Bone marrow aspirate smear
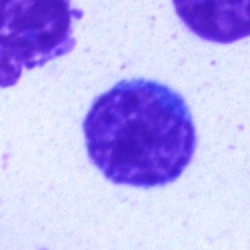{"cell_type": "lymphocyte", "lineage": "lymphoid"}